Peripheral blood smear. 360 by 363 pixels: 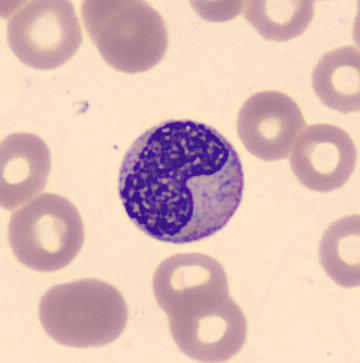Impression — metamyelocyte.